Bone marrow aspirate smear:
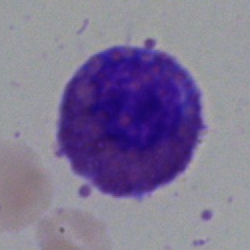An eosinophilic granulocyte.